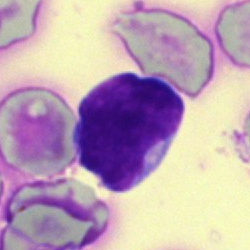
Cell at the center identified as a lymphocyte.